Bone marrow smear:
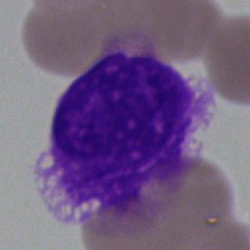Showing an artifact.